Bone marrow smear · May-Grünwald-Giemsa/Pappenheim stain:
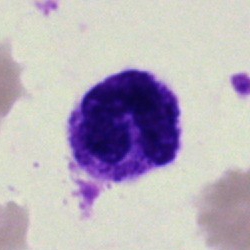

Showing a segmented neutrophil.